Bone marrow smear. 250×250
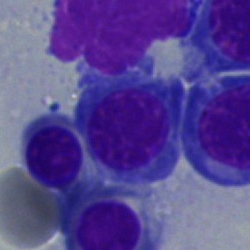 Specimen: bone marrow aspirate smear.
Cell type: nucleated red blood cell.